Bone marrow aspirate smear.
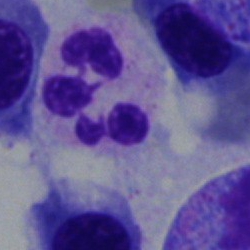
Classification — polymorphonuclear neutrophil.